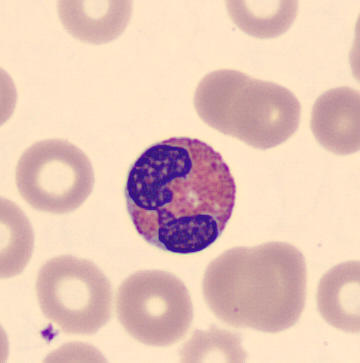
Preparation: Peripheral blood smear.

Cell: eosinophilic granulocyte.